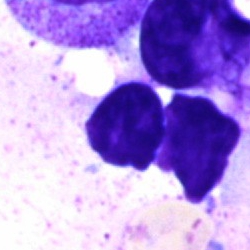
Specimen: bone marrow aspirate smear.
Cell type: artifact.